Bone marrow smear — 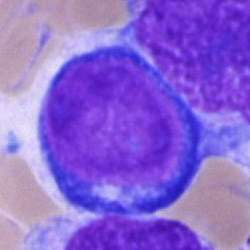 This is a proerythroblast.